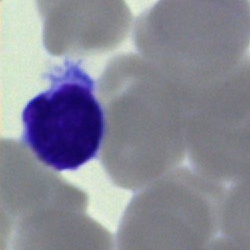A lymphocyte on a bone marrow smear.